Bone marrow smear · 40× objective, oil immersion · single-cell crop.
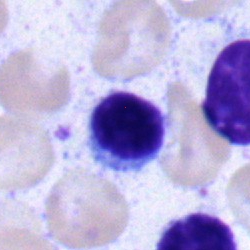 Nucleated red blood cell.